Bone marrow smear · 40× objective, oil immersion.
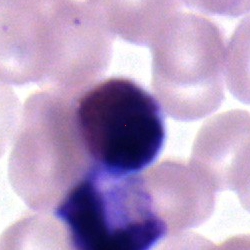
Q: Which cell type is shown here?
A: It is an eosinophil.